Bone marrow smear — 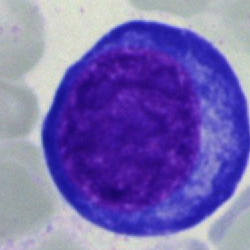Cell at the center identified as a pronormoblast.